May-Grünwald-Giemsa stain · bone marrow aspirate smear · field centered on one cell: 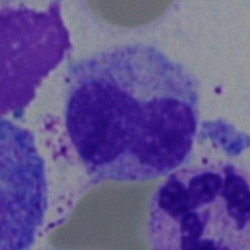

Showing a neutrophil (band).